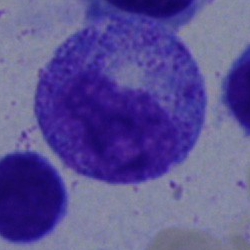

Morphology → myelocyte.